Bone marrow smear — 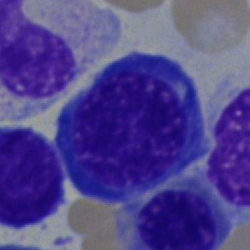Impression — nucleated red blood cell.